Single-cell crop. Bone marrow smear — 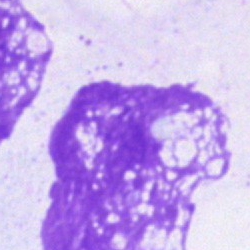
Morphology consistent with an artefact.